400×400. Peripheral blood film.
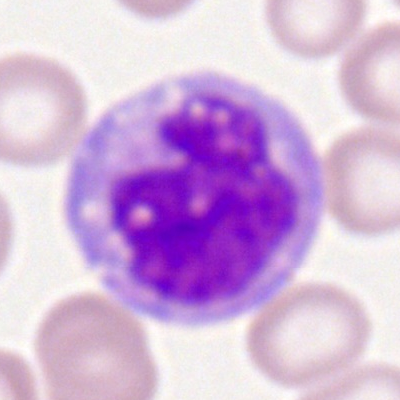

Showing a monocyte.